250×250; bone marrow smear: 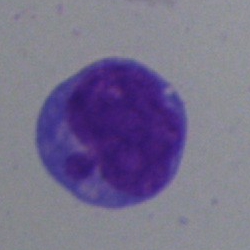 Cell at the center identified as a monocyte.